250×250. Bone marrow aspirate smear:
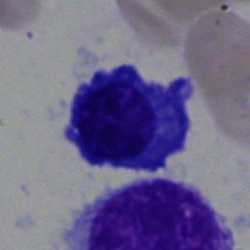 Cell at the center identified as a plasmacyte.